Bone marrow smear · 250×250 px — 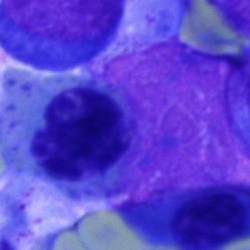
Classification = nucleated red cell.